Bone marrow aspirate smear — 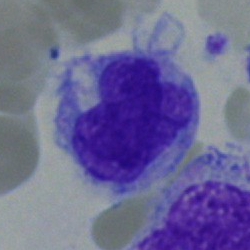 Morphology — monocyte.